Bone marrow smear.
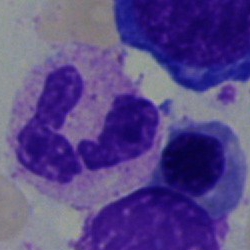
The morphological class is neutrophil (segmented).